40× objective, oil immersion · bone marrow smear:
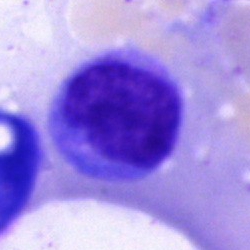Q: What type of cell is this?
A: This is a monocyte.